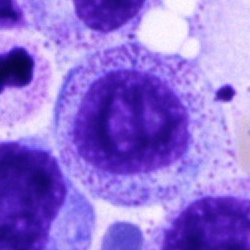Q: What is shown here?
A: It is a promyelocyte.